Bone marrow smear
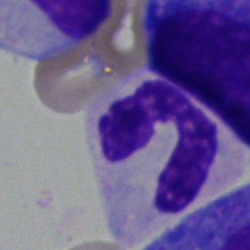 Cell type = polymorphonuclear neutrophil.